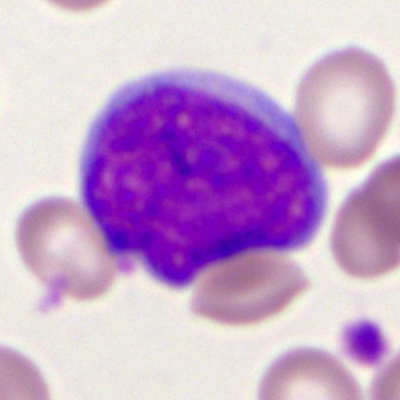Cell = myeloid blast.